Bone marrow aspirate smear.
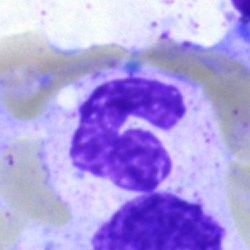The cell shown is a polymorphonuclear neutrophil.